250×250; bone marrow aspirate smear; Pappenheim-stained:
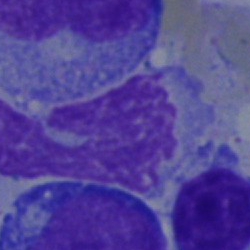This is an artefact.